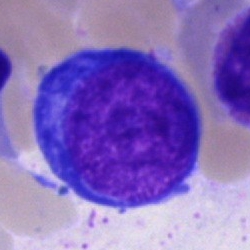 Q: Identify the cell.
A: A pronormoblast.